Single-cell crop. Bone marrow aspirate smear — 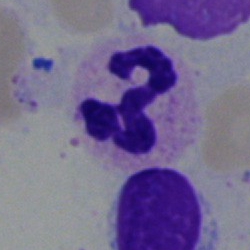
Specimen: bone marrow aspirate smear.
Cell: polymorphonuclear neutrophil.